Bone marrow smear. Single-cell crop: 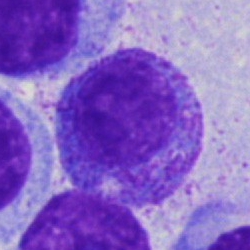 Promyelocyte.